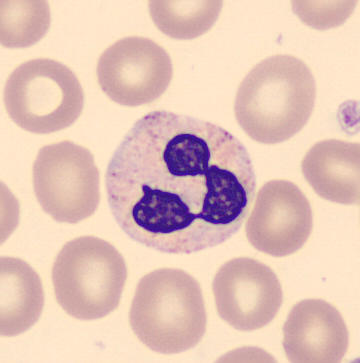

Peripheral blood film · imaged on a CellaVision DM96 analyser.

Morphology consistent with a neutrophil (segmented).